Bone marrow aspirate smear:
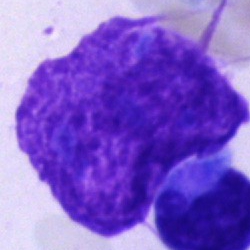

Specimen: bone marrow aspirate smear.
Classification: artefact.